Bone marrow aspirate smear · single-cell crop:
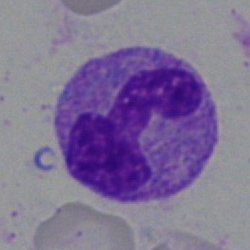 Impression → segmented neutrophil.